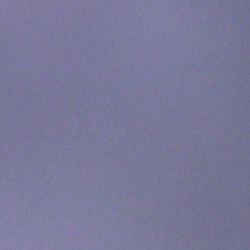Cell — artefact.